Peripheral blood smear: 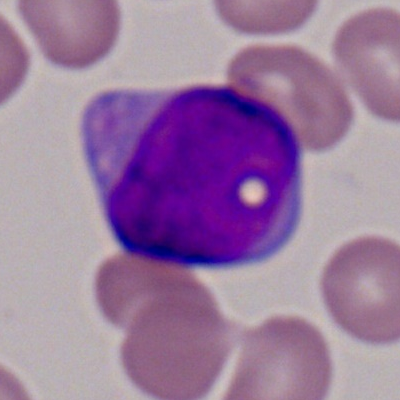 {"cell_type": "myeloid blast"}